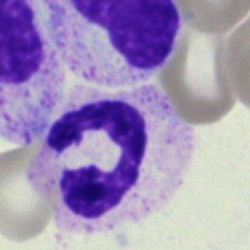

Q: Identify the cell.
A: A polymorphonuclear neutrophil.